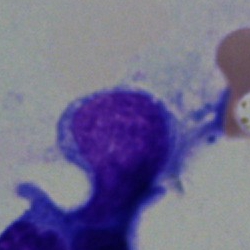The cell type is lymphocyte.